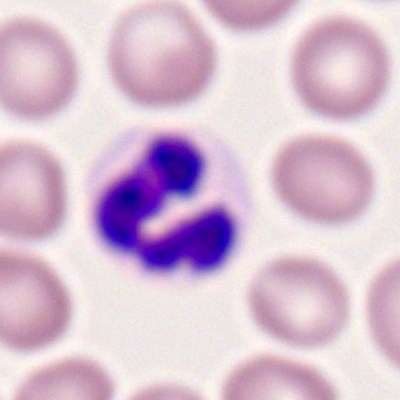 Cell at the center identified as a polymorphonuclear neutrophil.